Bone marrow aspirate smear:
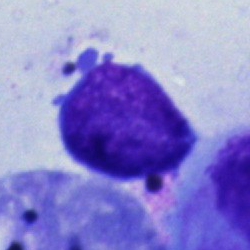Impression → lymphocyte.